Field centered on one cell · bone marrow smear.
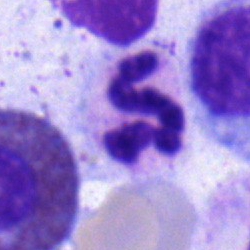

Classification = polymorphonuclear neutrophil.